Bone marrow smear
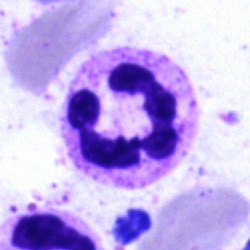

Showing a neutrophil (segmented).